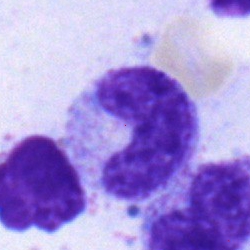

Impression — neutrophil (band).